Bone marrow smear. 250×250
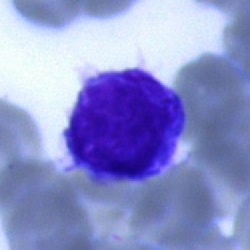

Q: Identify the cell.
A: Lymphocyte.